Bone marrow aspirate smear.
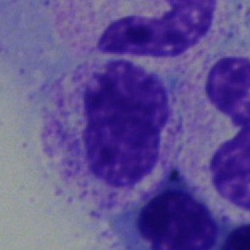
Cell: metamyelocyte.